Bone marrow aspirate smear: 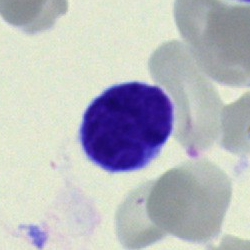 Showing a lymphocyte.